Bone marrow aspirate smear; 250×250: 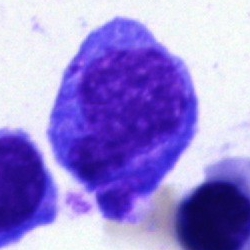A nucleated red cell.